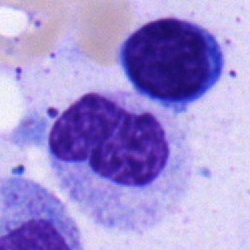
Bone marrow aspirate smear, cell at the center — metamyelocyte.